Single-cell crop; Pappenheim-stained; bone marrow smear.
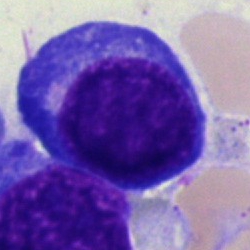

Morphological class — erythroblast.